Field centered on one cell · bone marrow aspirate smear
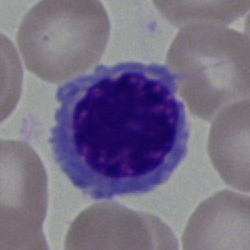{"cell_type": "nucleated red cell"}